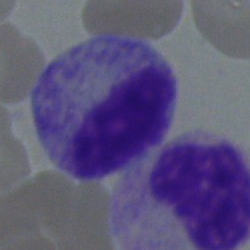 Impression → metamyelocyte.